250 by 250 pixels. Bone marrow smear.
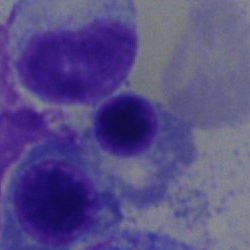 The cell is nucleated red blood cell.